Bone marrow aspirate smear
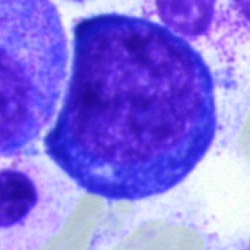
Proerythroblast.